Bone marrow aspirate smear
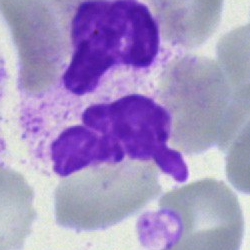
Q: Identify the cell.
A: A polymorphonuclear neutrophil.